Field centered on one cell. Bone marrow smear.
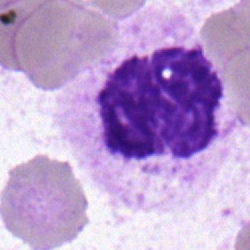The cell shown is a polymorphonuclear neutrophil.